Cell of interest centered in the field. Bone marrow smear: 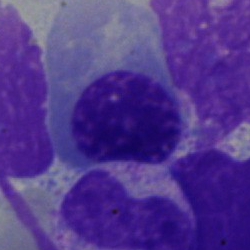 Morphology consistent with a normoblast.